Bone marrow smear
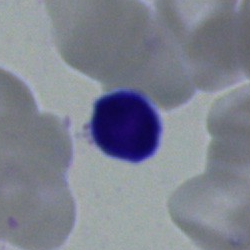

Impression → lymphocyte.